Bone marrow smear.
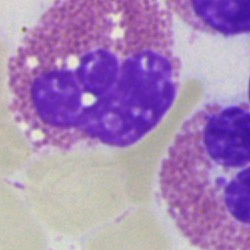Impression — eosinophilic granulocyte.